Bone marrow aspirate smear — 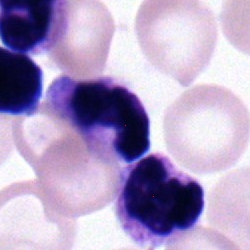 Q: Identify the cell.
A: It is a segmented neutrophil.